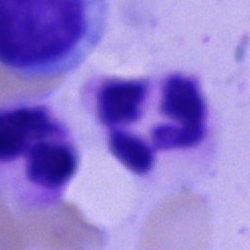 This is a neutrophil (segmented).